Bone marrow smear:
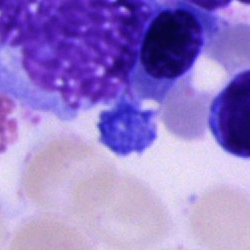 Showing an unidentifiable cell.